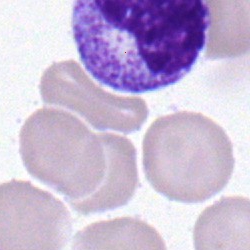
Cell type: metamyelocyte.